Image size 250×250; 40× objective, oil immersion; bone marrow aspirate smear
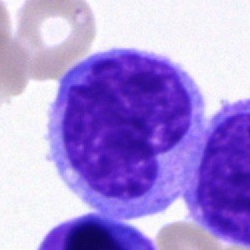
This is a monocyte.